250 by 250 pixels. Bone marrow aspirate smear.
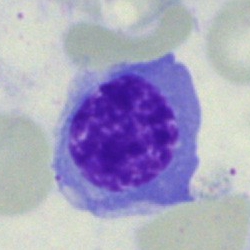

This is a nucleated red blood cell.